Bone marrow aspirate smear · cell of interest centered in the field:
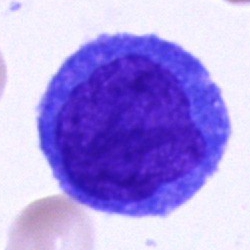
Specimen: bone marrow aspirate smear.
Morphological class: blast.